Bone marrow smear — 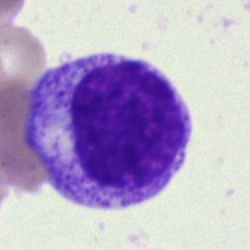
The cell shown is a myelocyte.